Brightfield microscopy, 40× oil immersion. Bone marrow aspirate smear: 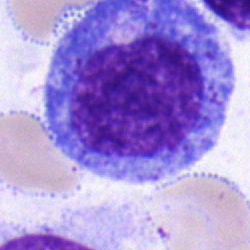 Q: What is shown here?
A: It is a promyelocyte.